250 by 250 pixels; bone marrow smear; 40× oil immersion.
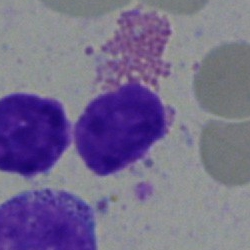 Morphology — eosinophilic granulocyte.